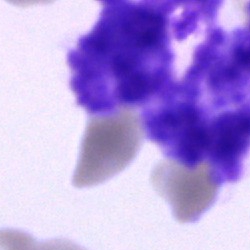Cell — artefact.